Bone marrow aspirate smear.
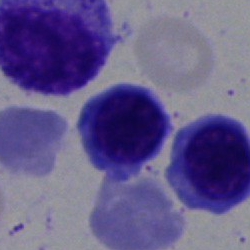
Cell at the center identified as a normoblast.